250×250 px; field centered on one cell; bone marrow aspirate smear: 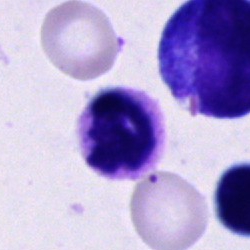 The cell is segmented neutrophil.